Cell of interest centered in the field; bone marrow smear
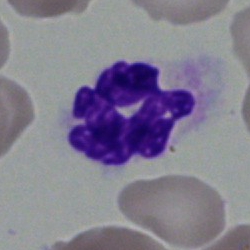
This is a segmented neutrophil.